Bone marrow aspirate smear; brightfield microscopy, 40× oil immersion: 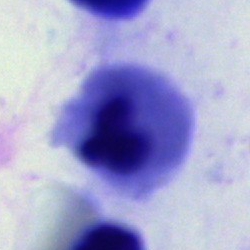
Specimen: bone marrow aspirate smear.
Cell type: nucleated red blood cell.